Bone marrow aspirate smear — 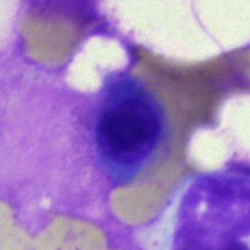The classification is erythroblast.